Cell of interest centered in the field; bone marrow smear; Pappenheim-stained — 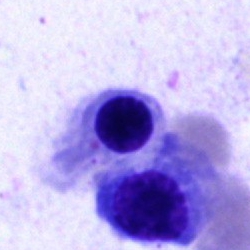Morphology consistent with a normoblast.